Bone marrow smear.
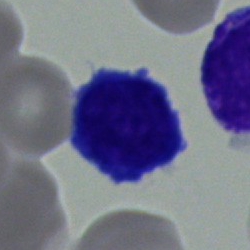Cell = lymphocyte.